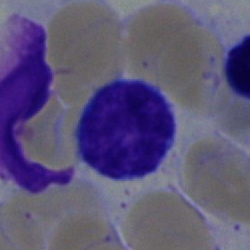

Classification = lymphocyte.